Peripheral blood smear: 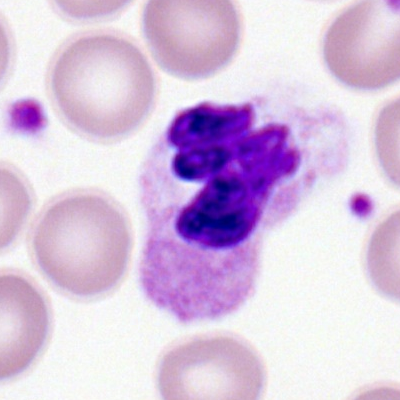

A segmented neutrophil.